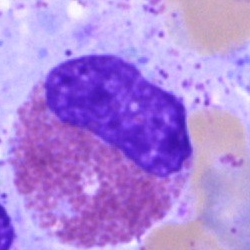

Morphology — eosinophil.